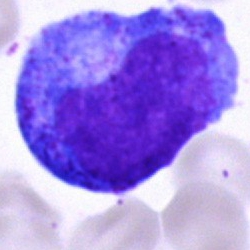

{"cell_type": "promyelocyte", "lineage": "myeloid"}